Cropped around one cell · bone marrow aspirate smear
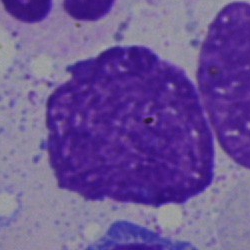
Q: What is shown here?
A: Artefact.